Bone marrow aspirate smear; Pappenheim-stained; cell of interest centered in the field
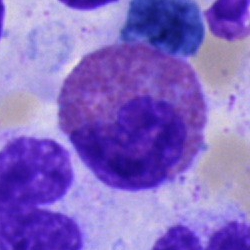Cell — eosinophil.